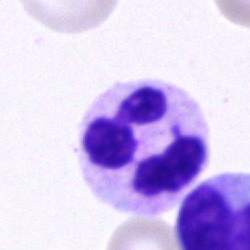{"cell_type": "segmented neutrophil"}